Bone marrow aspirate smear — 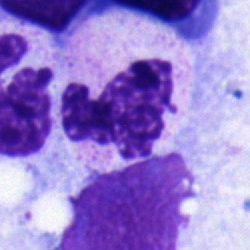
Impression → polymorphonuclear neutrophil.